Bone marrow smear · May-Grünwald-Giemsa/Pappenheim stain
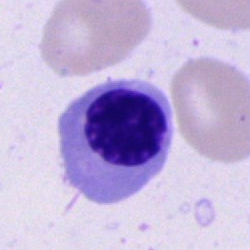

Impression — nucleated red cell.